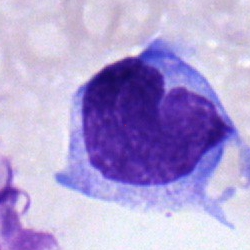The cell is monocyte.